250×250; bone marrow smear:
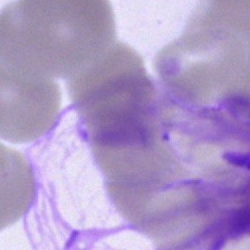
Specimen: bone marrow smear.
Cell: artefact.